Bone marrow smear:
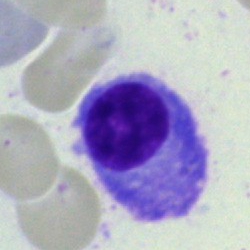
Plasma cell.